Bone marrow aspirate smear.
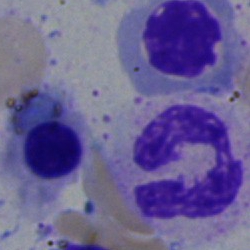 Showing a neutrophil (segmented).